Bone marrow smear; 250 by 250 pixels — 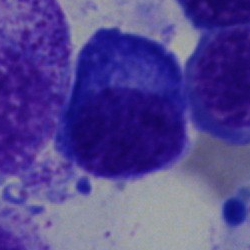Impression → plasma cell.